Peripheral blood smear:
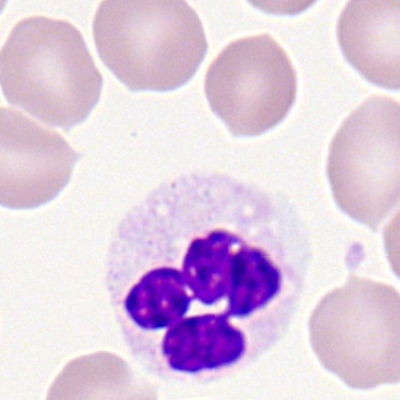 Q: Which cell type is shown here?
A: Neutrophil (segmented).